Bone marrow aspirate smear: 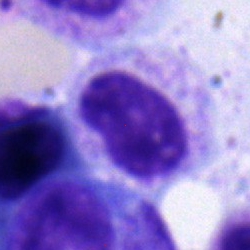

Cell type — metamyelocyte.